Bone marrow aspirate smear
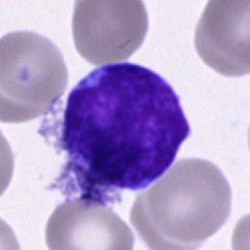 Cell at the center identified as a lymphocyte.